Bone marrow aspirate smear:
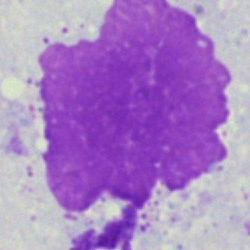
This is an artefact.